Bone marrow smear.
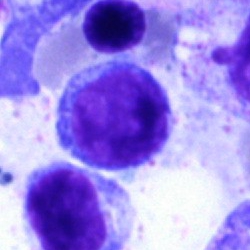

Classification: lymphocyte.